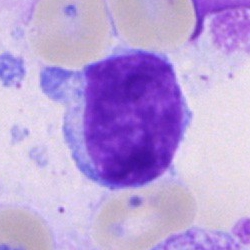Morphology → lymphocyte.